Bone marrow aspirate smear; brightfield, 40× oil-immersion objective; 250×250: 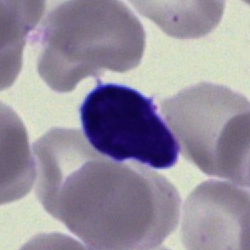Specimen: bone marrow aspirate smear.
Classification: lymphocyte.
Lineage: lymphoid.